Bone marrow aspirate smear:
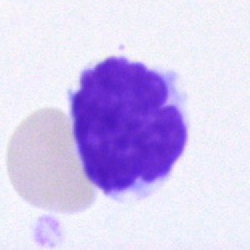

{"cell_type": "unidentifiable cell"}